Bone marrow smear · brightfield, 40× oil-immersion objective
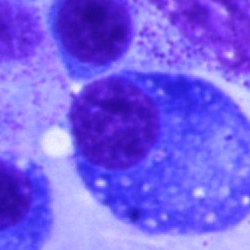
Showing a plasmacyte.